Bone marrow smear.
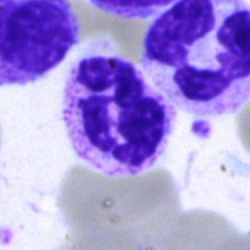

Classification: polymorphonuclear neutrophil.